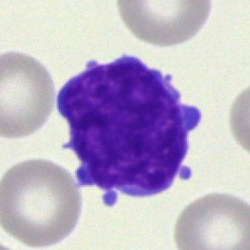
The cell shown is an artefact.